Peripheral blood film; 100× objective, oil immersion
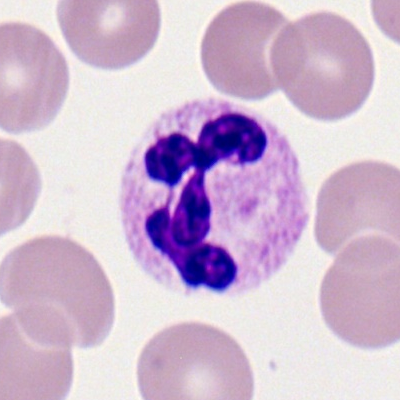 {"cell_type": "neutrophil (segmented)", "lineage": "myeloid"}